Image size 250×250 · bone marrow smear.
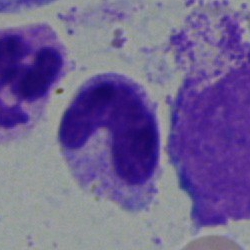{"cell_type": "band-form neutrophil", "lineage": "myeloid"}